Peripheral blood smear. Cell of interest centered in the field: 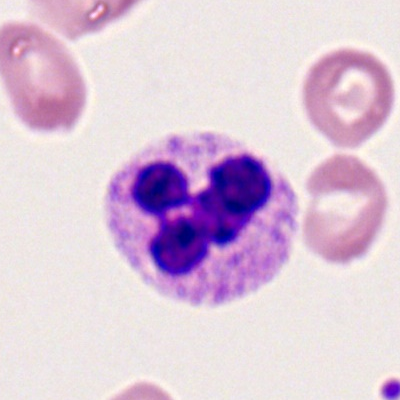
The cell is neutrophil (segmented).